Single-cell crop; 400×400; peripheral blood smear:
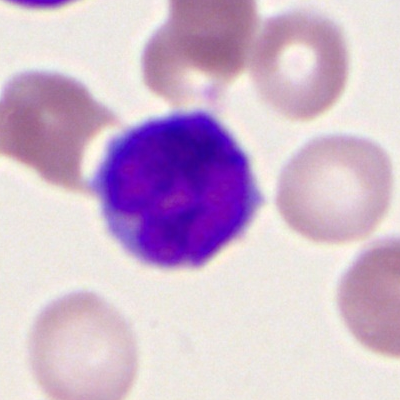Specimen: peripheral blood smear.
Classification: myeloblast.
Lineage: myeloid.